Bone marrow aspirate smear. Brightfield, 40× oil-immersion objective. 250×250.
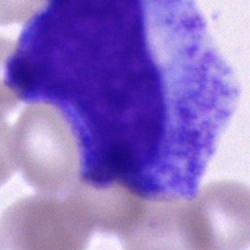The cell type is promyelocyte.